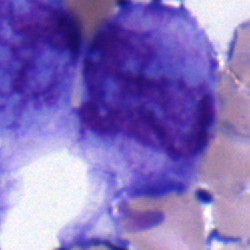

Cell at the center identified as a blast.